Bone marrow smear:
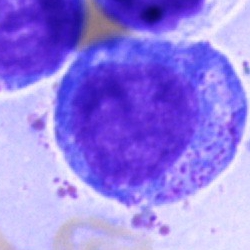

Morphology consistent with a promyelocyte.